Bone marrow smear
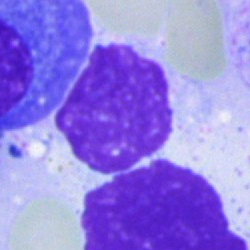

Artefact.